Peripheral blood smear · 400×400.
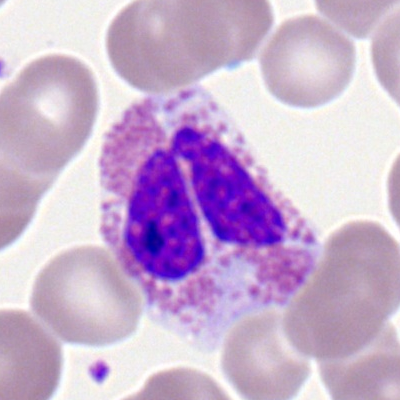
Q: Identify the cell.
A: An eosinophilic granulocyte.